Bone marrow aspirate smear · 250×250 · 40× oil immersion.
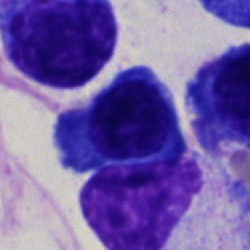
Morphology consistent with a nucleated red blood cell.